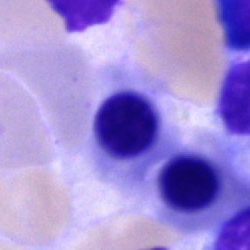
Nucleated red blood cell.